Image size 250×250. Bone marrow aspirate smear:
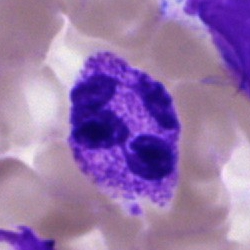 Impression → polymorphonuclear neutrophil.